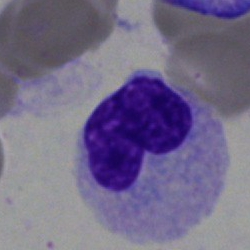
Bone marrow smear showing a neutrophil (band).